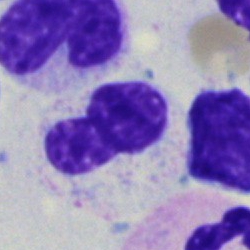

Q: Which cell type is shown here?
A: Stab cell.